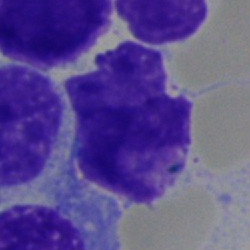
Specimen: bone marrow smear.
Classification: artifact.